Bone marrow smear — 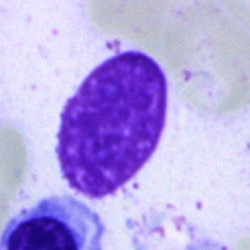

Cell type = artifact.